Bone marrow aspirate smear
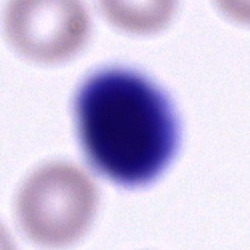Morphology → unidentifiable cell.